Bone marrow smear · May-Grünwald-Giemsa/Pappenheim stain.
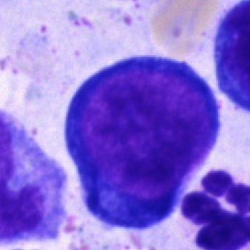
Morphology consistent with a pronormoblast.